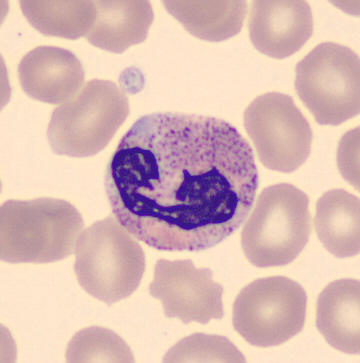 Single-cell crop. Peripheral blood smear. 360×363 px. Morphology consistent with a polymorphonuclear neutrophil.